Bone marrow aspirate smear. 250 by 250 pixels:
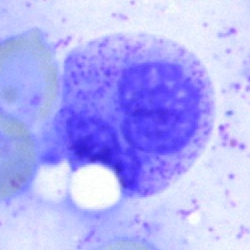

The cell shown is a neutrophil (segmented).